Peripheral blood smear · 100× oil immersion, 14.14 px/µm.
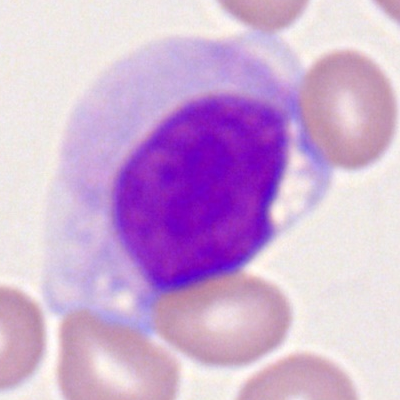

The morphological class is monocyte.